Bone marrow smear — 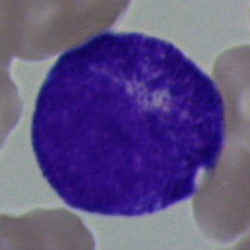Cell — promyelocyte.